Pappenheim-stained; bone marrow smear; 250×250: 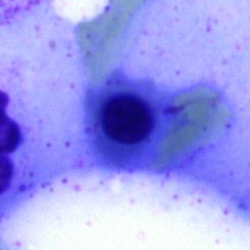
Impression → normoblast.